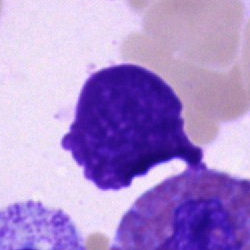

An artefact on a bone marrow smear.